Single-cell crop. Bone marrow aspirate smear. 250×250 — 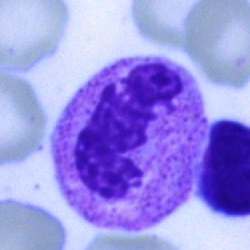 Morphology → segmented neutrophil.